360 by 363 pixels. Peripheral blood film: 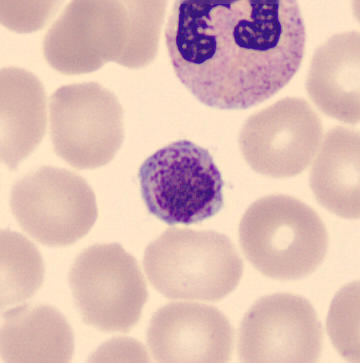

Morphological class — platelet.